Bone marrow smear. 40× objective, oil immersion:
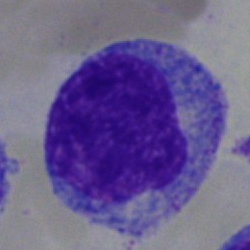
{"cell_type": "promyelocyte"}